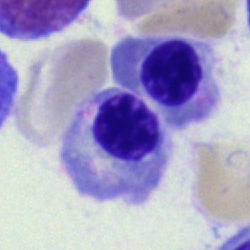 Morphology → normoblast.